Single-cell crop; 40× objective, oil immersion; bone marrow aspirate smear:
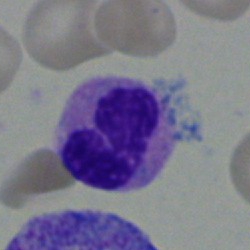
Specimen: bone marrow aspirate smear.
Classification: band-form neutrophil.
Lineage: myeloid.